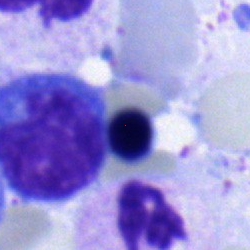Cell — nucleated red blood cell.